Field centered on one cell. Brightfield, 40× oil-immersion objective. Bone marrow aspirate smear — 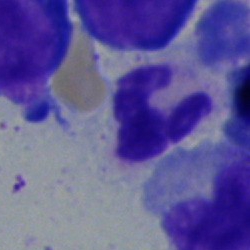 Specimen: bone marrow aspirate smear.
Morphological class: segmented neutrophil.